Bone marrow aspirate smear
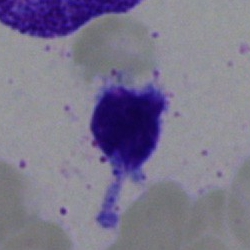Specimen: bone marrow aspirate smear.
Morphological class: lymphocyte.